Bone marrow aspirate smear
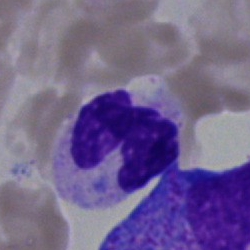 This is a neutrophil (segmented).